Peripheral blood smear — 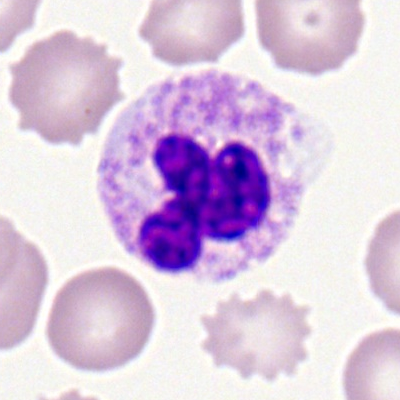The cell type is polymorphonuclear neutrophil.